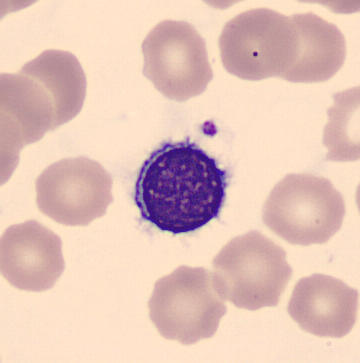

360×363 px. CellaVision DM96. Peripheral blood film.
Cell type: lymphocyte.